Bone marrow aspirate smear
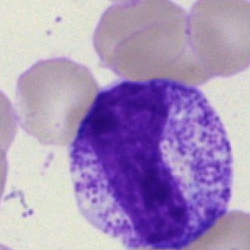
The cell is band-form neutrophil.